Cell of interest centered in the field · bone marrow aspirate smear · 250 by 250 pixels: 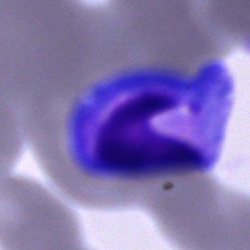

An unidentifiable cell.